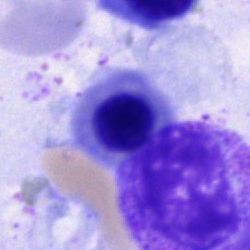

Showing a nucleated red cell.